Bone marrow aspirate smear · May-Grünwald-Giemsa stain
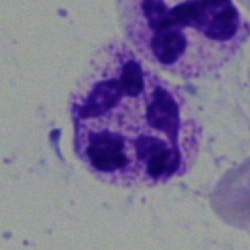Morphology consistent with a polymorphonuclear neutrophil.